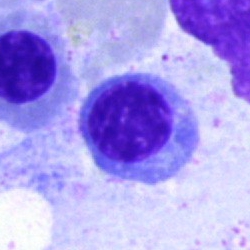
Q: What is shown here?
A: A nucleated red blood cell.